Bone marrow smear:
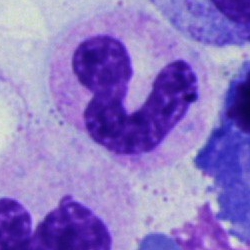 Cell at the center identified as a band-form neutrophil.